May-Grünwald-Giemsa/Pappenheim stain · 40× oil immersion · bone marrow aspirate smear:
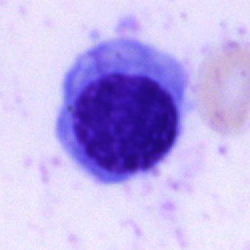

The classification is nucleated red cell.